Bone marrow aspirate smear — 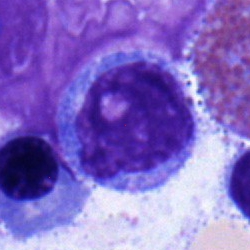 Specimen: bone marrow aspirate smear.
Cell: monocyte.
Lineage: myeloid.